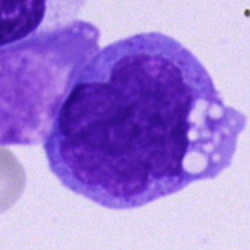Single-cell crop from a bone marrow smear: monocyte.